Bone marrow aspirate smear — 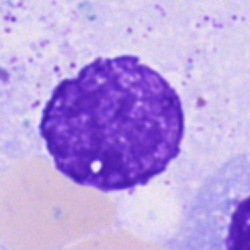
The classification is artefact.